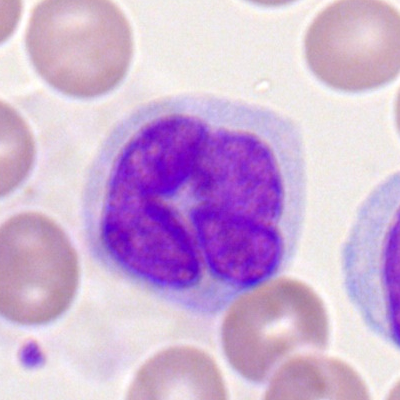

Impression → monocyte.